250 by 250 pixels; bone marrow smear
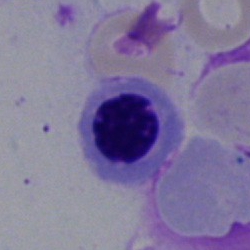 Q: What is the morphological classification of this cell?
A: This is a normoblast.